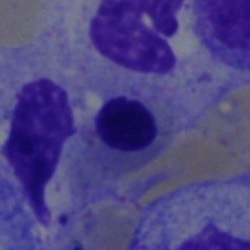

Specimen: bone marrow aspirate smear.
Classification: nucleated red cell.